Brightfield, 100× oil-immersion objective · peripheral blood film
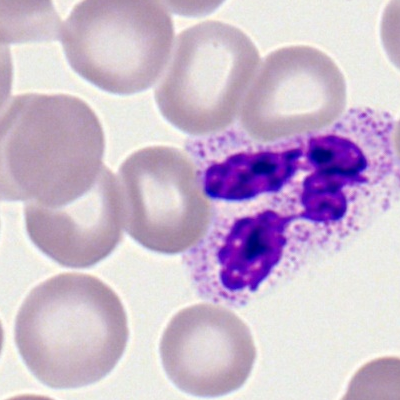
Cell type = neutrophil (segmented).